Bone marrow smear; 40× objective, oil immersion — 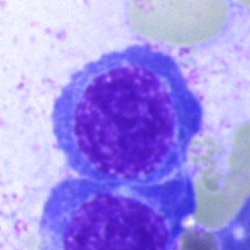 Morphological class: erythroblast.